Bone marrow smear: 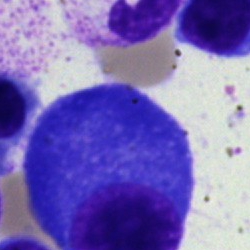 Morphological class: plasma cell.